Bone marrow aspirate smear — 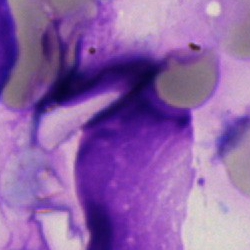

The cell shown is an artefact.